Peripheral blood smear; single-cell crop:
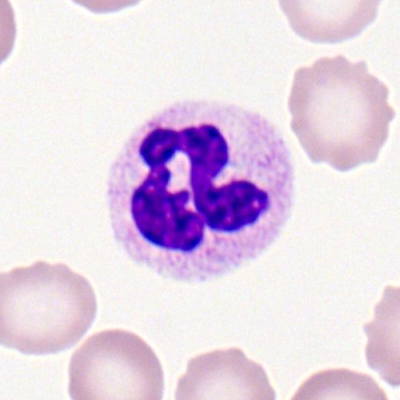 Impression — segmented neutrophil.